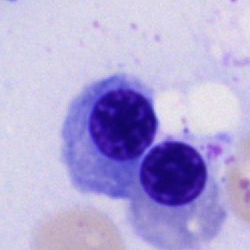 Q: What type of cell is this?
A: This is a nucleated red blood cell.